Bone marrow smear · May-Grünwald-Giemsa/Pappenheim stain — 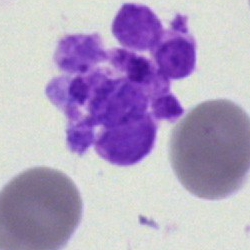 An artifact.